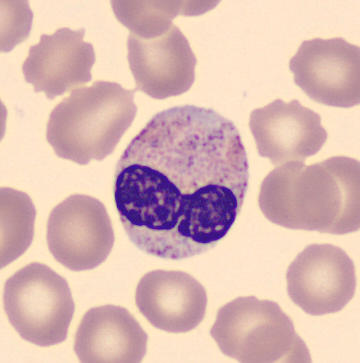Preparation: Peripheral blood smear.
Morphology consistent with a stab cell.